Single-cell crop. Bone marrow smear:
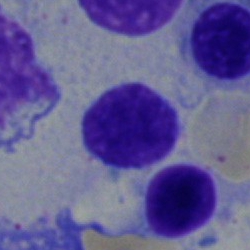Morphological class = lymphocyte.